250×250. Bone marrow smear.
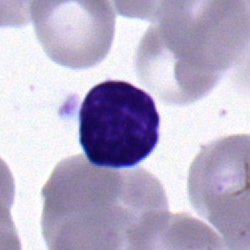 Cell: lymphocyte.